Bone marrow aspirate smear: 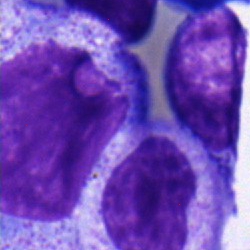 Myelocyte.